May-Grünwald-Giemsa stain. Bone marrow smear — 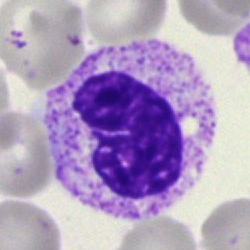

The cell shown is a neutrophil (segmented).